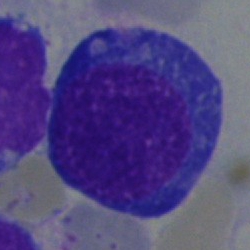

Morphology consistent with a pronormoblast.